Bone marrow aspirate smear: 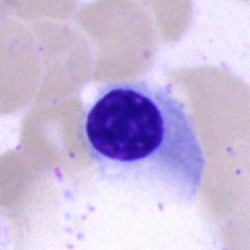Cell = erythroblast.